Peripheral blood film.
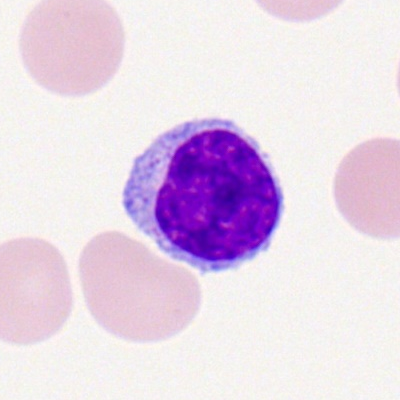
Lymphocyte.